Bone marrow smear.
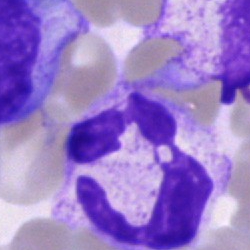 This is a segmented neutrophil.